Peripheral blood film — 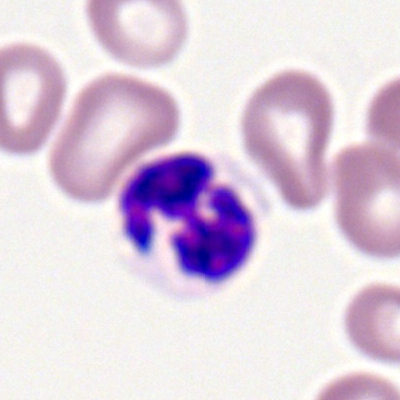
The cell is neutrophil (segmented).